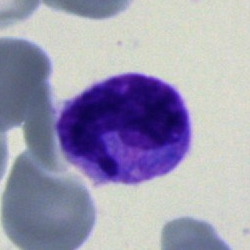
Morphology — monocyte.